Image size 250×250; bone marrow smear
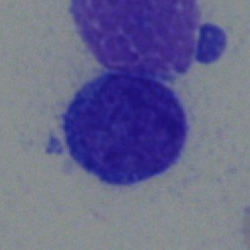
Q: What type of cell is this?
A: Lymphocyte.